Bone marrow aspirate smear. Brightfield microscopy, 40× oil immersion:
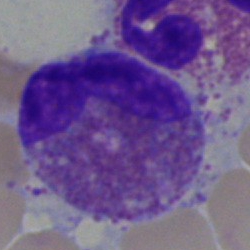Specimen: bone marrow smear.
Cell type: eosinophil.
Lineage: myeloid.